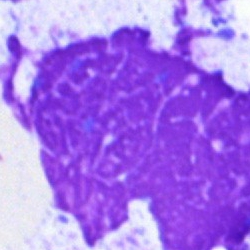
Showing an artefact.